Bone marrow smear.
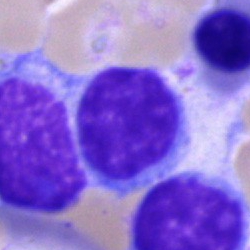Morphological class: lymphocyte.